Bone marrow aspirate smear · single-cell crop
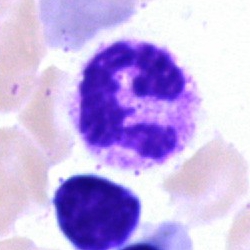

Cell: polymorphonuclear neutrophil.